May-Grünwald-Giemsa/Pappenheim stain; bone marrow aspirate smear; 40× oil immersion.
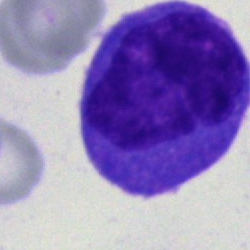
{"cell_type": "monocyte"}